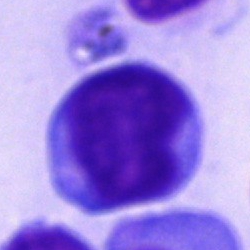
Showing a blast cell.